Bone marrow aspirate smear · Pappenheim-stained — 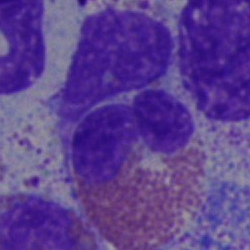Showing an eosinophilic granulocyte.